Bone marrow aspirate smear · MGG-stained
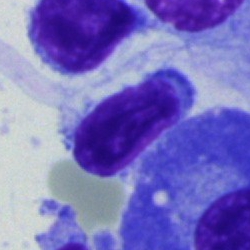

The morphological class is lymphocyte.